MGG-stained; bone marrow smear
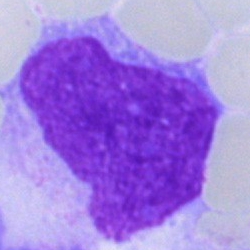

Specimen: bone marrow smear.
Cell: artifact.